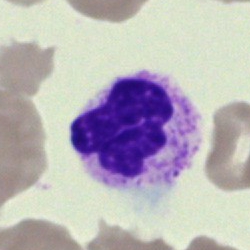 Single-cell crop from a bone marrow smear: neutrophil (segmented).